Bone marrow aspirate smear:
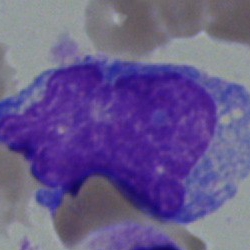 Showing a blast cell.